Bone marrow aspirate smear: 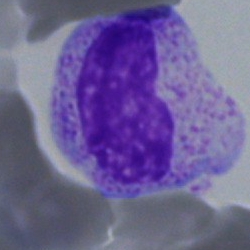 Classification — metamyelocyte.